Bone marrow aspirate smear · May-Grünwald-Giemsa stain
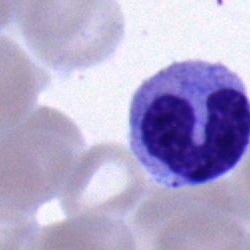

Cell type = neutrophil (band).